Brightfield, 40× oil-immersion objective. Bone marrow aspirate smear — 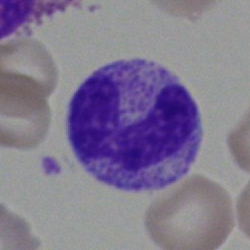The classification is band-form neutrophil.